Bone marrow smear
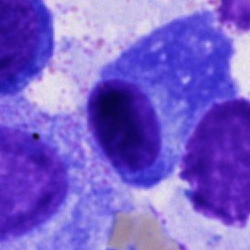

A plasmacyte.